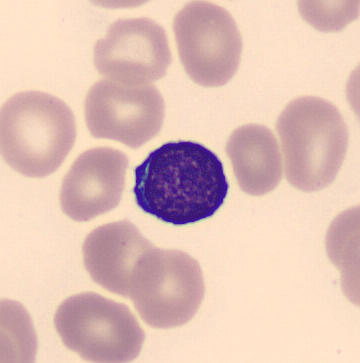Acquisition: Peripheral blood film.

The cell shown is a lymphocyte.